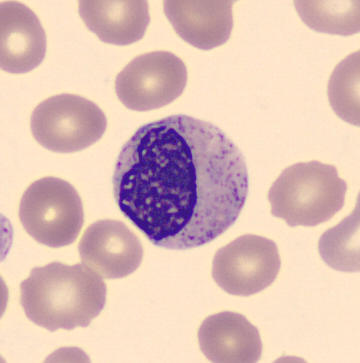

Single-cell crop from a peripheral blood smear: metamyelocyte.